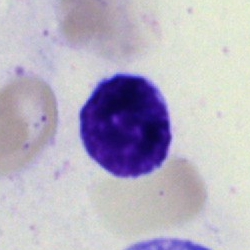Morphology → lymphocyte.